Peripheral blood smear — 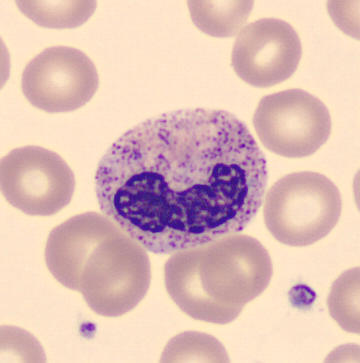Specimen: peripheral blood film.
Morphological class: stab cell.
Lineage: myeloid.